Bone marrow aspirate smear:
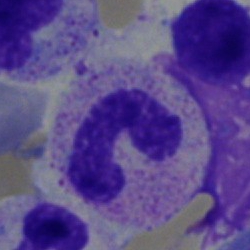 A stab cell.